Bone marrow smear — 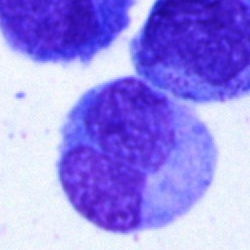 {"cell_type": "monocyte", "lineage": "myeloid"}